May-Grünwald-Giemsa/Pappenheim stain · bone marrow aspirate smear.
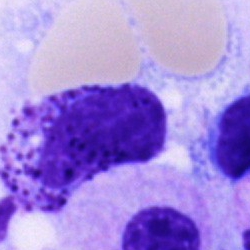

Cell at the center identified as a basophil.